May-Grünwald-Giemsa/Pappenheim stain; bone marrow aspirate smear
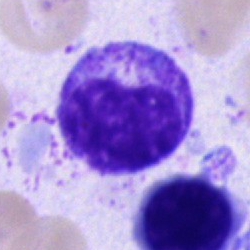

Morphological class = myelocyte.